Bone marrow aspirate smear. Field centered on one cell. 40× objective, oil immersion
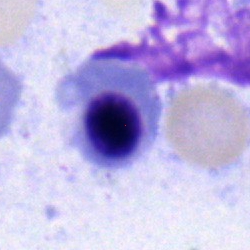 Erythroblast.